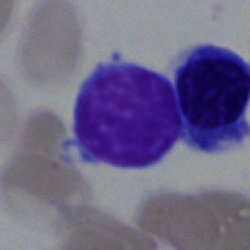 Morphological class: lymphocyte.